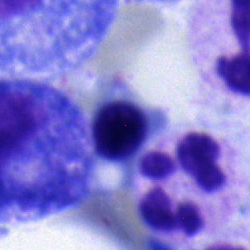Cell at the center identified as a normoblast.